Field centered on one cell. Bone marrow aspirate smear
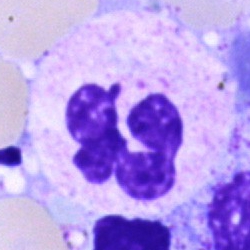

Q: Identify the cell.
A: A neutrophil (segmented).